Bone marrow smear:
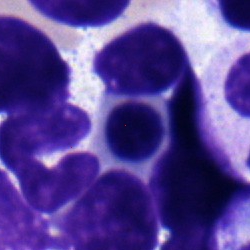

The cell shown is an erythroblast.